Image size 250×250 · bone marrow aspirate smear — 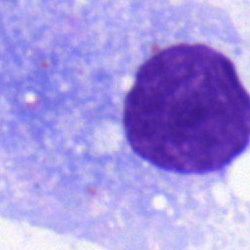 Classification = plasmacyte.